250×250 px; bone marrow aspirate smear
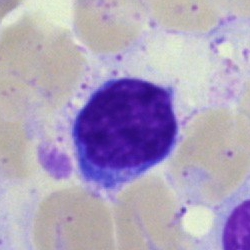
Morphological class — lymphocyte.